Bone marrow aspirate smear — 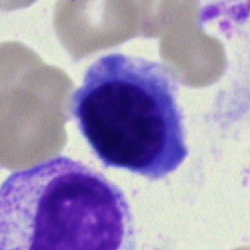 A nucleated red blood cell.